Bone marrow aspirate smear — 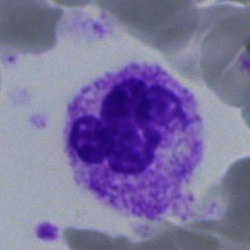

Morphology → segmented neutrophil.